Bone marrow smear.
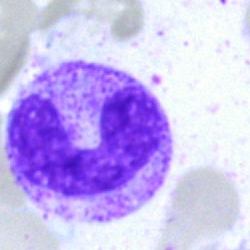 Showing a neutrophil (band).